Bone marrow smear
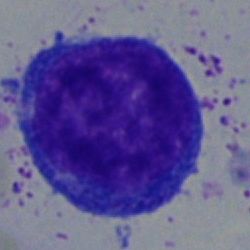 Showing a blast.